Cell of interest centered in the field · image size 250×250 · bone marrow aspirate smear.
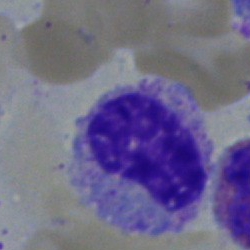

Showing a segmented neutrophil.